Pappenheim-stained; bone marrow aspirate smear — 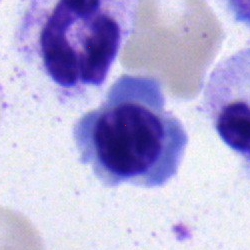
This is a nucleated red cell.